Bone marrow aspirate smear:
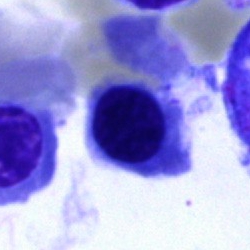
{"cell_type": "nucleated red cell", "lineage": "erythroid"}